Single-cell crop · bone marrow smear: 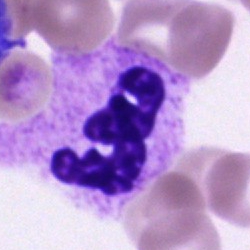The morphological class is neutrophil (segmented).